Bone marrow aspirate smear.
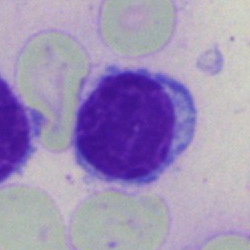
{"cell_type": "lymphocyte", "lineage": "lymphoid"}